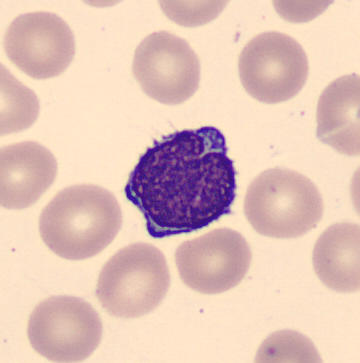

Preparation: Cell of interest centered in the field.
Specimen: peripheral blood film.
Morphological class: lymphocyte.